Bone marrow aspirate smear — 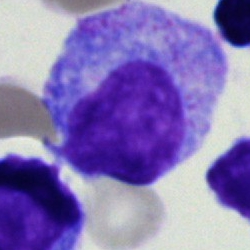Specimen: bone marrow aspirate smear.
Classification: progranulocyte.